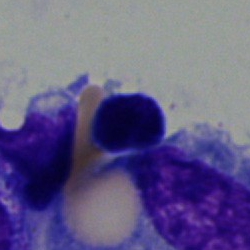

Morphological class — nucleated red blood cell.